Bone marrow aspirate smear:
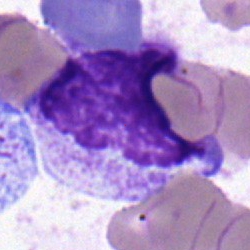 The cell shown is a myelocyte.